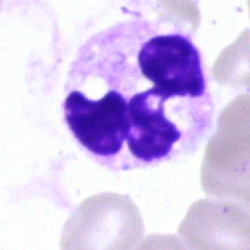Cell type — polymorphonuclear neutrophil.